Bone marrow aspirate smear:
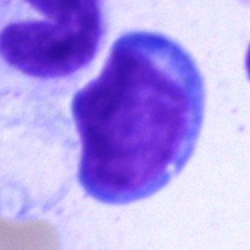
Specimen: bone marrow smear.
Cell: blast cell.